Bone marrow smear · May-Grünwald-Giemsa/Pappenheim stain:
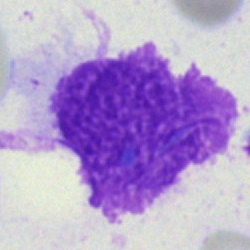 Q: What is shown here?
A: Artifact.